Bone marrow smear — 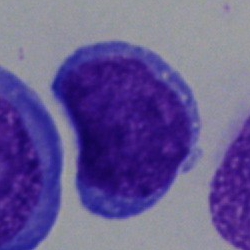Classification — blast.